Bone marrow aspirate smear. Cropped around one cell
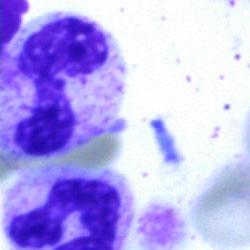
Specimen: bone marrow smear.
Morphological class: neutrophil (segmented).